Bone marrow smear: 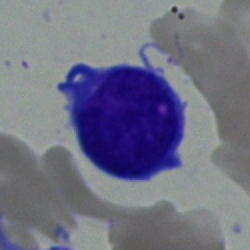This is a blast cell.